Bone marrow smear; May-Grünwald-Giemsa/Pappenheim stain:
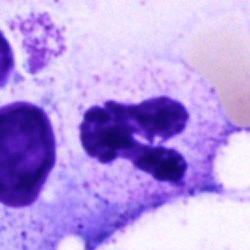

Cell type: polymorphonuclear neutrophil.